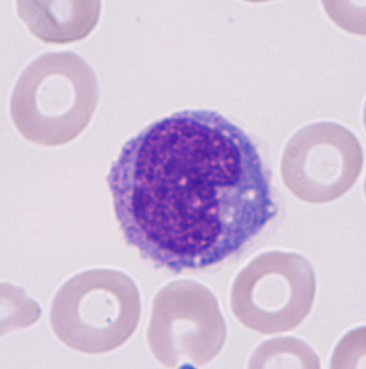
Morphology — monocyte.